Bone marrow aspirate smear: 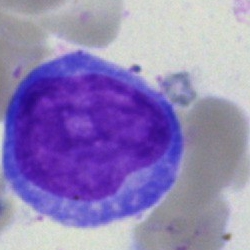 Showing a blast.